Bone marrow smear: 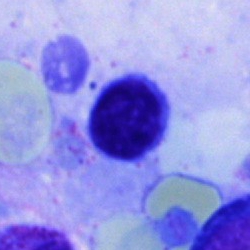
Cell type — plasma cell.